Bone marrow smear:
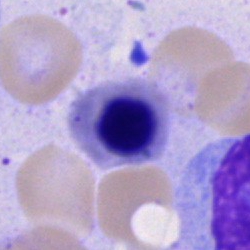

Classification: normoblast.